Pappenheim-stained. Bone marrow aspirate smear
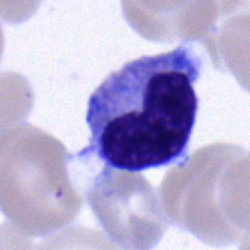
A metamyelocyte.